Bone marrow aspirate smear.
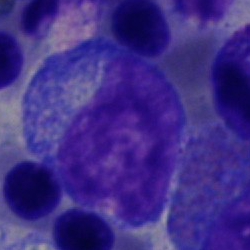 Morphological class = blast.